May-Grünwald-Giemsa stain; cell of interest centered in the field; bone marrow aspirate smear.
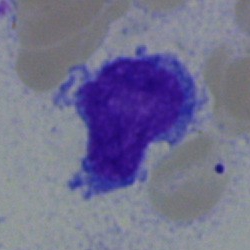Showing a lymphocyte.